Bone marrow smear. Brightfield, 40× oil-immersion objective
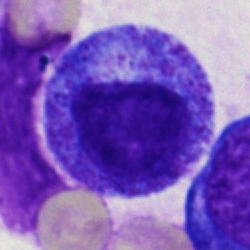Q: What cell is this?
A: Progranulocyte.